Peripheral blood film
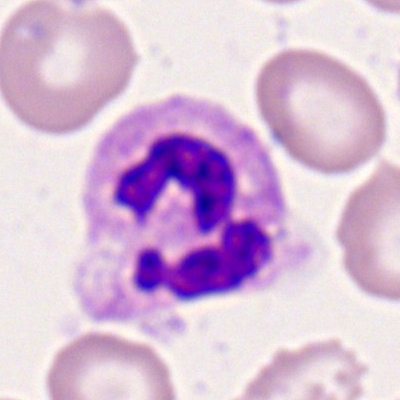

Cell at the center identified as a neutrophil (segmented).